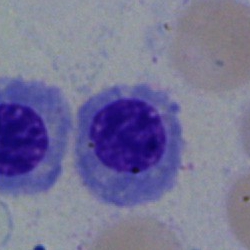
Morphological class = erythroblast.